Bone marrow aspirate smear — 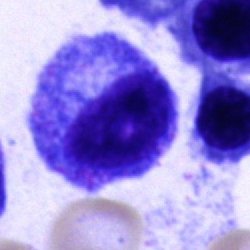
{"cell_type": "progranulocyte"}